Bone marrow aspirate smear — 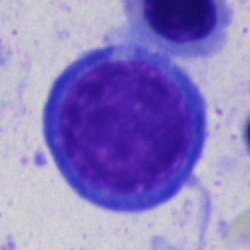

Specimen: bone marrow aspirate smear.
Morphological class: normoblast.